Bone marrow smear.
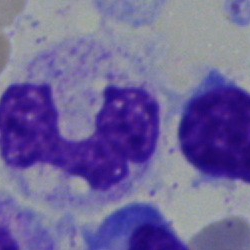Stab cell.